Bone marrow aspirate smear:
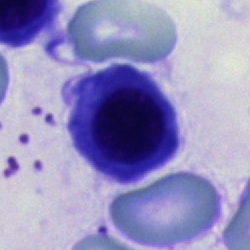 Q: Which cell type is shown here?
A: This is a nucleated red cell.